Bone marrow smear: 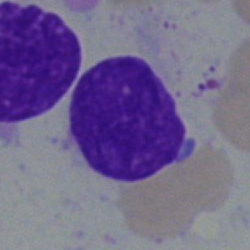
Impression — artefact.